40× oil immersion · bone marrow aspirate smear · May-Grünwald-Giemsa/Pappenheim stain: 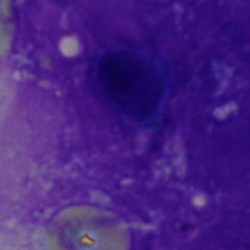
Morphological class = artefact.